Bone marrow aspirate smear · cell of interest centered in the field · brightfield microscopy, 40× oil immersion — 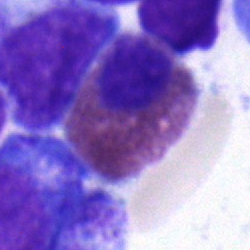
Morphology — eosinophil.